Bone marrow aspirate smear — 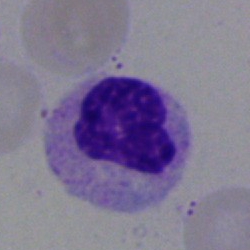Q: What is the morphological classification of this cell?
A: Neutrophil (segmented).